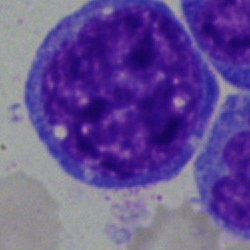

Impression → blast cell.